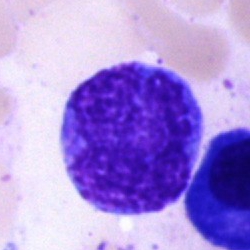 Bone marrow aspirate smear, cell at the center — monocyte.